Bone marrow aspirate smear: 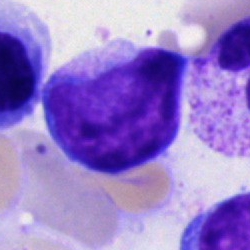

Q: Which cell type is shown here?
A: A blast cell.